Bone marrow smear: 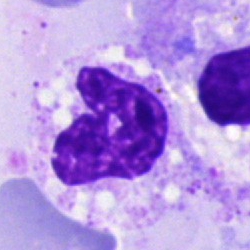

Showing a segmented neutrophil.